Bone marrow smear; cropped around one cell; May-Grünwald-Giemsa/Pappenheim stain.
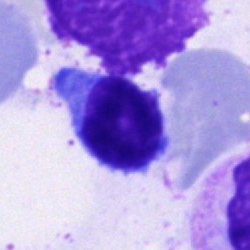
Q: Which cell type is shown here?
A: This is a lymphocyte.